Peripheral blood film
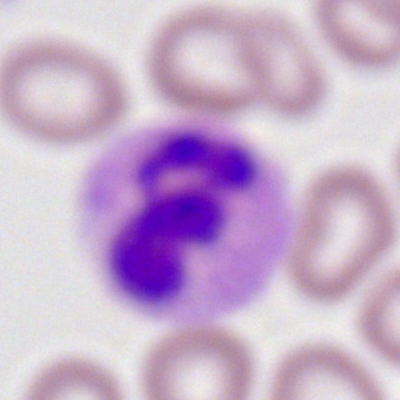 The cell shown is a neutrophil (segmented).